Bone marrow smear:
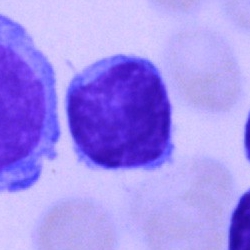
Impression → lymphocyte.